Bone marrow smear. 250 by 250 pixels — 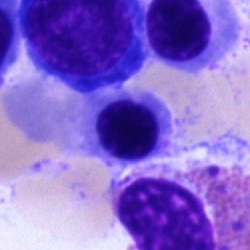
The cell type is erythroblast.